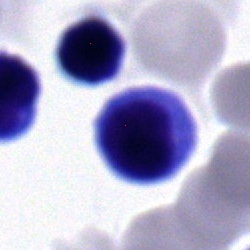
Impression → lymphocyte.